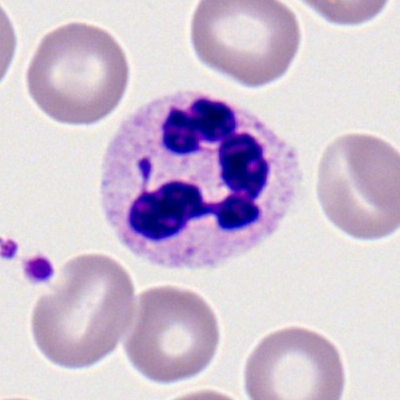Impression — segmented neutrophil.